M8 digital microscope (Precipoint), 100× oil immersion. Peripheral blood film. 400 by 400 pixels
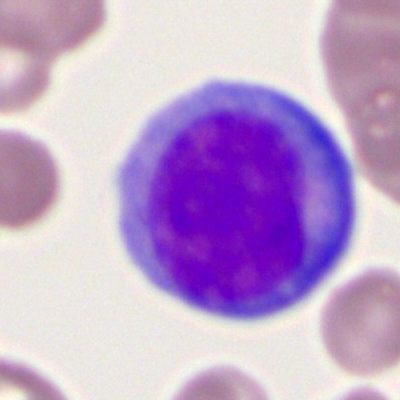

Q: What is the morphological classification of this cell?
A: Myeloid blast.